Bone marrow aspirate smear. MGG-stained
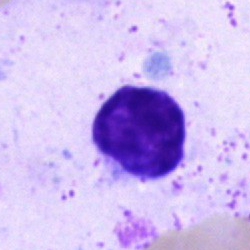
Cell at the center identified as a lymphocyte.